Brightfield, 40× oil-immersion objective. Bone marrow aspirate smear:
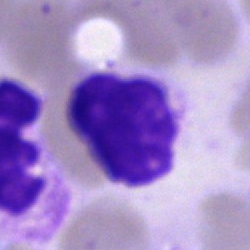 Q: What is shown here?
A: This is an artefact.